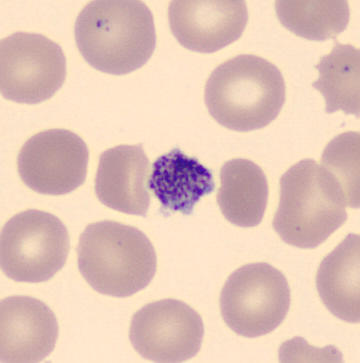 Q: What is shown here?
A: A thrombocyte. Preparation: Peripheral blood film.